Bone marrow smear. Image size 250×250 — 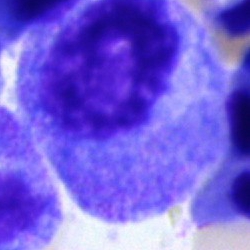 Specimen: bone marrow aspirate smear.
Cell: progranulocyte.